Bone marrow aspirate smear
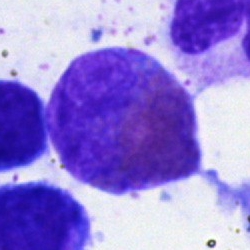 Morphology — eosinophilic granulocyte.